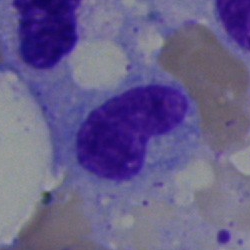
Impression — neutrophil (band).